MGG-stained · field centered on one cell · bone marrow smear
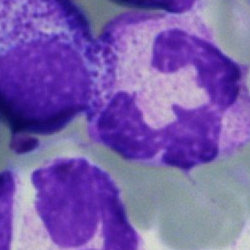

Cell type — neutrophil (segmented).